Bone marrow smear; brightfield, 40× oil-immersion objective — 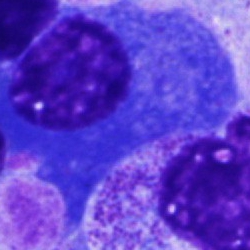
Q: What is shown here?
A: Plasma cell.